Image size 250×250; bone marrow aspirate smear; cell of interest centered in the field: 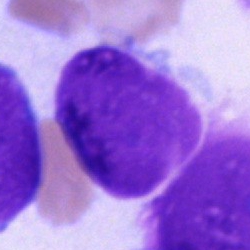
The cell type is artefact.